40× objective, oil immersion. May-Grünwald-Giemsa stain. Bone marrow aspirate smear: 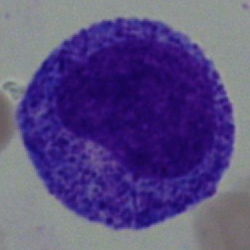
Specimen: bone marrow aspirate smear.
Morphological class: promyelocyte.
Lineage: myeloid.